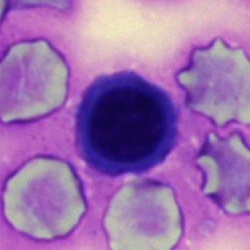
Q: Identify the cell.
A: It is a nucleated red blood cell.